Bone marrow aspirate smear · 40× oil immersion: 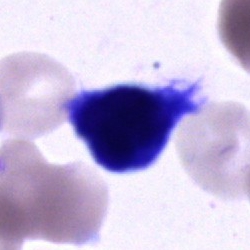
Specimen: bone marrow aspirate smear.
Cell type: unidentifiable cell.